Bone marrow smear — 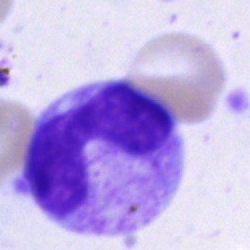

Q: What is the morphological classification of this cell?
A: A band neutrophil.